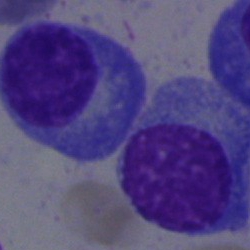Plasmacyte.